Bone marrow smear: 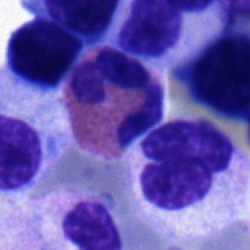 Cell type = eosinophil.